Brightfield, 100× oil-immersion objective; peripheral blood smear; Romanowsky-stained
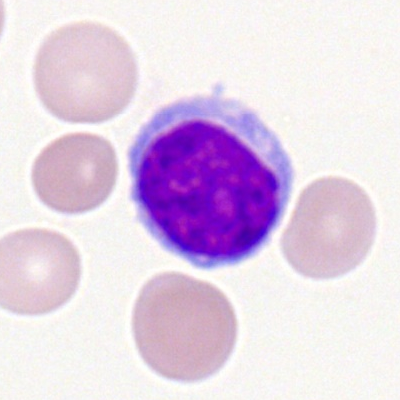
Morphological class = typical lymphocyte.